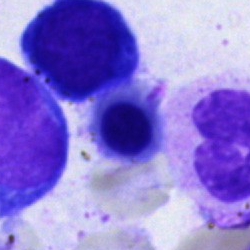 This is a nucleated red blood cell.